Bone marrow aspirate smear:
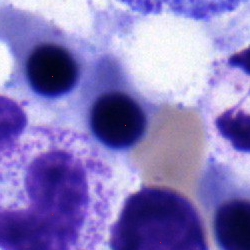

Cell at the center identified as an erythroblast.